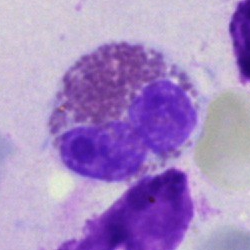

Morphology consistent with an eosinophil.